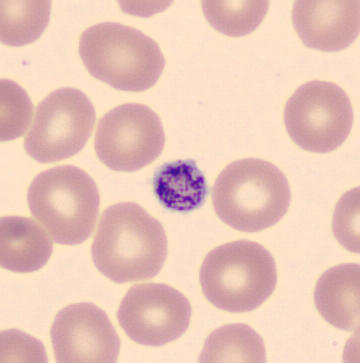 Impression — thrombocyte.

Preparation: MGG stain. Peripheral blood smear.